Bone marrow smear: 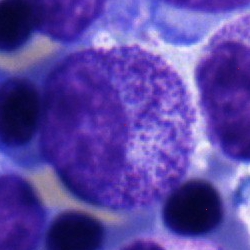

Metamyelocyte.